Bone marrow aspirate smear
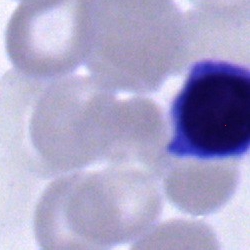 Q: Identify the cell.
A: This is a lymphocyte.